Image size 250×250; bone marrow smear; 40× objective, oil immersion:
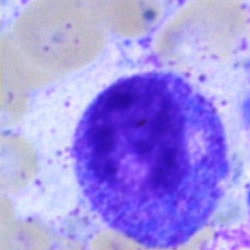 Morphology consistent with a progranulocyte.